Bone marrow smear.
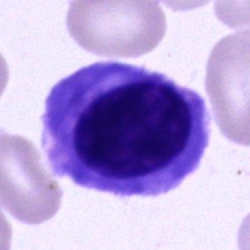

An unidentifiable cell.